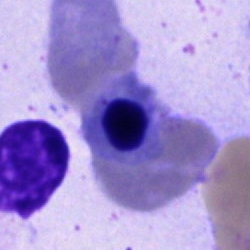 Morphology consistent with an erythroblast.